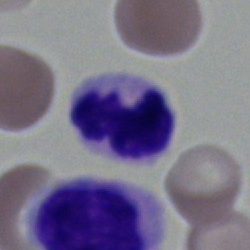

Cell — polymorphonuclear neutrophil.